Bone marrow smear; Pappenheim-stained:
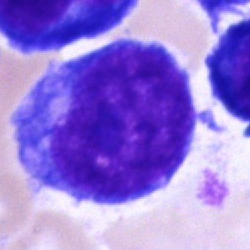Cell at the center identified as a blast.